Bone marrow smear · cropped around one cell:
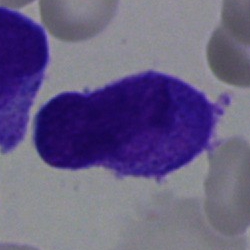
Specimen: bone marrow aspirate smear.
Cell: blast.